Brightfield, 40× oil-immersion objective · field centered on one cell · bone marrow smear: 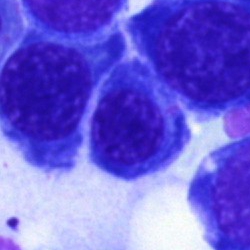 Cell — erythroblast.